Bone marrow aspirate smear. May-Grünwald-Giemsa stain. Single-cell crop.
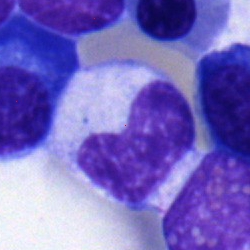

Cell type: stab cell.